Peripheral blood film.
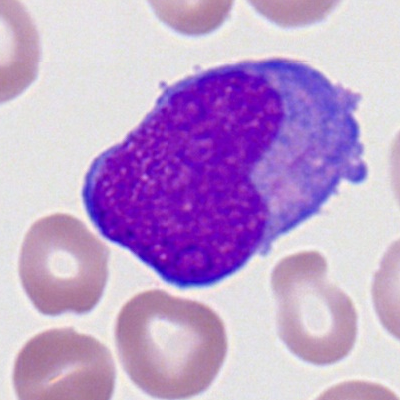Showing a myeloid blast.